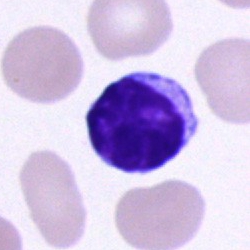Q: What is the morphological classification of this cell?
A: This is a lymphocyte.